Bone marrow aspirate smear. Image size 250×250: 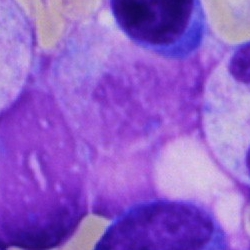
Q: What is shown here?
A: An artifact.